Bone marrow aspirate smear. 40× objective, oil immersion.
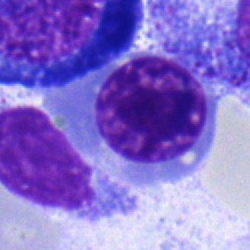

Q: Identify the cell.
A: This is a normoblast.